Bone marrow aspirate smear; 250×250 px:
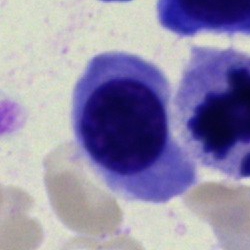 Morphology consistent with an erythroblast.